Bone marrow smear · 250×250:
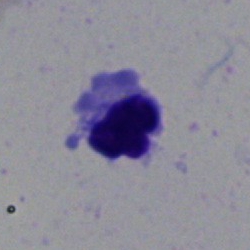

Morphology consistent with a nucleated red blood cell.